Bone marrow smear
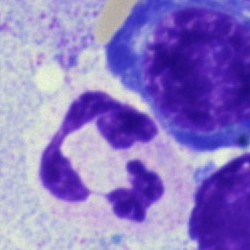
Morphology consistent with a neutrophil (segmented).